Bone marrow smear · 40× oil immersion · field centered on one cell
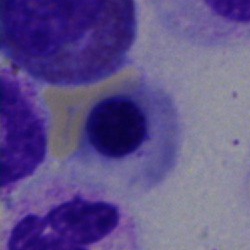Cell type = erythroblast.